Bone marrow smear. 250 by 250 pixels. Field centered on one cell:
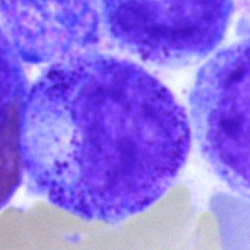 Morphological class — promyelocyte.